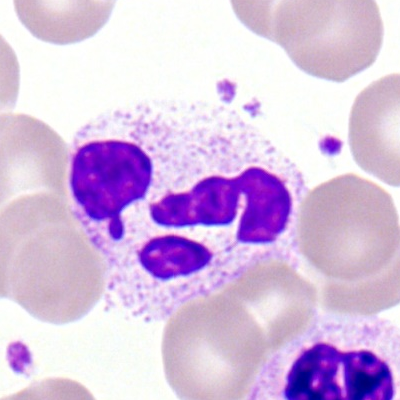

Impression — neutrophil (segmented).